Bone marrow aspirate smear; image size 250×250: 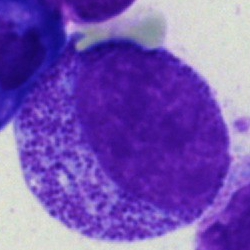

Promyelocyte.